May-Grünwald-Giemsa/Pappenheim stain; cropped around one cell; bone marrow aspirate smear — 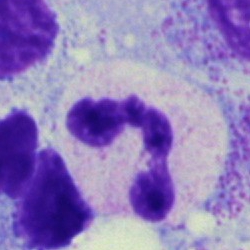

{"cell_type": "neutrophil (segmented)", "lineage": "myeloid"}